Brightfield, 40× oil-immersion objective · bone marrow aspirate smear
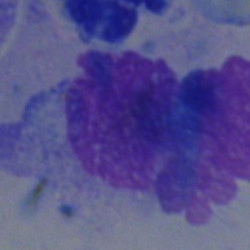 Q: What is shown here?
A: It is an artefact.